Peripheral blood film — 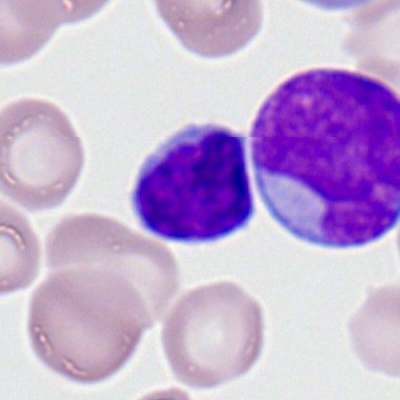Morphology consistent with a typical lymphocyte.